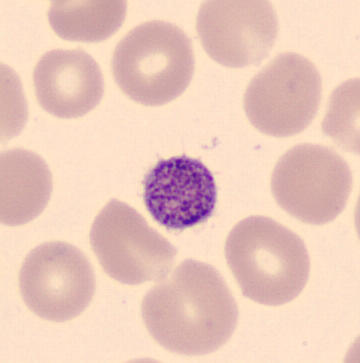Morphology → platelet (thrombocyte). Image: 360×363; peripheral blood film.